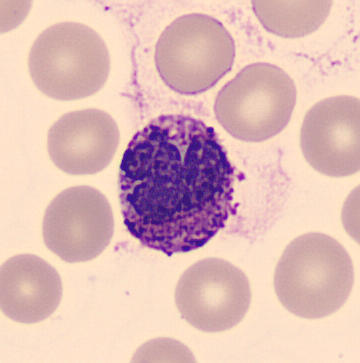Image size 360×363 · peripheral blood smear · CellaVision DM96. Impression → basophil.